Bone marrow aspirate smear: 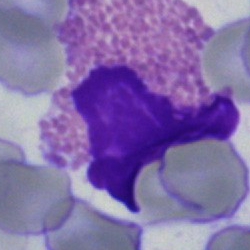

Specimen: bone marrow aspirate smear.
Morphological class: eosinophil.